Bone marrow aspirate smear: 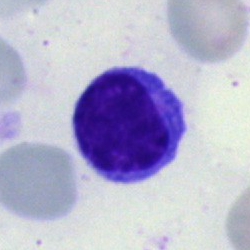

A lymphocyte.